Bone marrow aspirate smear. 250×250.
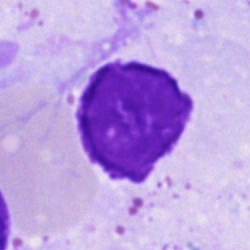 Impression — artifact.